Bone marrow smear. Cell of interest centered in the field.
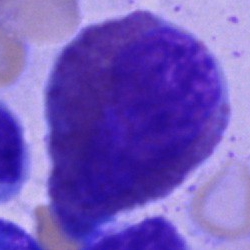Cell at the center identified as an eosinophil.